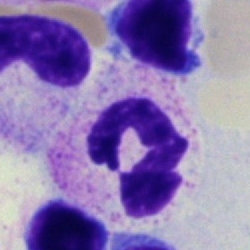

Classification — segmented neutrophil.